Bone marrow smear. 40× objective, oil immersion
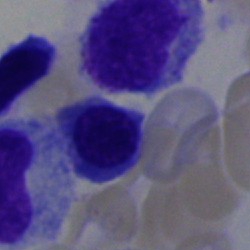
Specimen: bone marrow smear.
Cell: normoblast.